Bone marrow smear — 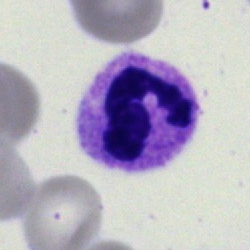The cell shown is a segmented neutrophil.